Peripheral blood smear. Brightfield, 100× oil-immersion objective.
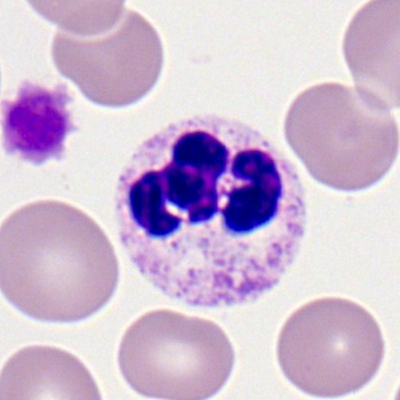Specimen: peripheral blood smear.
Cell type: segmented neutrophil.
Lineage: myeloid.